Bone marrow aspirate smear — 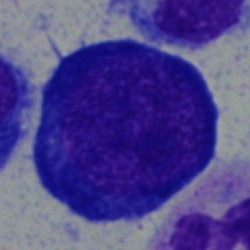 Cell at the center identified as a pronormoblast.